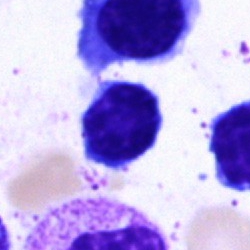
Classification: lymphocyte.